May-Grünwald-Giemsa stain. Bone marrow smear.
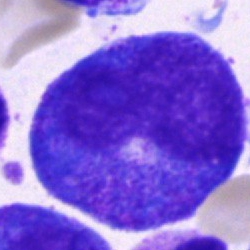 Impression — promyelocyte.